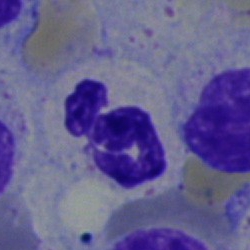 Showing a segmented neutrophil.